Bone marrow aspirate smear.
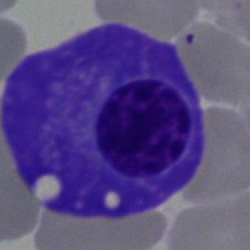 Plasma cell.